May-Grünwald-Giemsa/Pappenheim stain · bone marrow smear · 250 by 250 pixels — 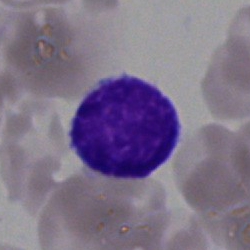

Cell: lymphocyte.